Bone marrow aspirate smear · single-cell crop · May-Grünwald-Giemsa stain — 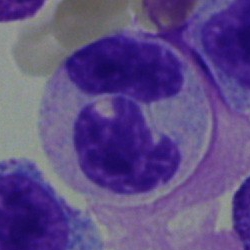
Cell at the center identified as a polymorphonuclear neutrophil.